250 by 250 pixels. Bone marrow smear — 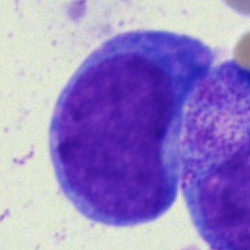

Specimen: bone marrow smear.
Cell: blast cell.